Bone marrow aspirate smear
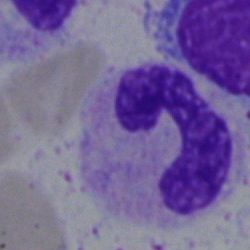 Specimen: bone marrow smear.
Cell: stab cell.